Peripheral blood smear: 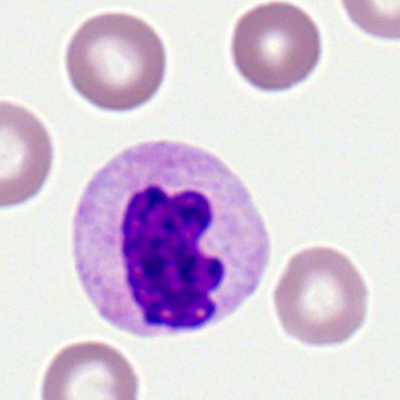

Q: What is shown here?
A: It is a segmented neutrophil.